Bone marrow smear; 40× oil immersion
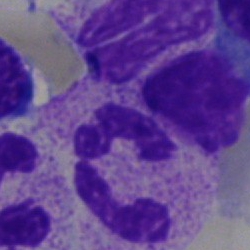 Morphology → neutrophil (segmented).